250 by 250 pixels. Pappenheim-stained. Bone marrow aspirate smear: 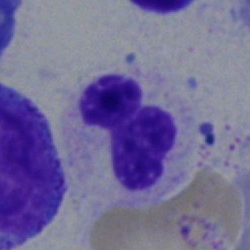Specimen: bone marrow aspirate smear.
Cell type: polymorphonuclear neutrophil.
Lineage: myeloid.